360×363 px. Peripheral blood smear: 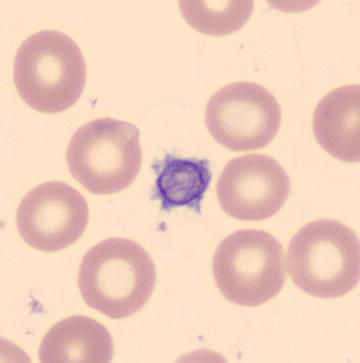

Morphological class: platelet (thrombocyte).